Bone marrow smear: 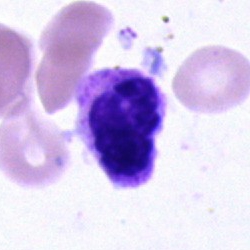Morphology — neutrophil (segmented).